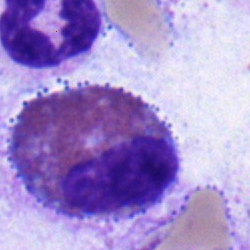Q: Identify the cell.
A: This is an eosinophil.